Brightfield, 40× oil-immersion objective. Bone marrow aspirate smear.
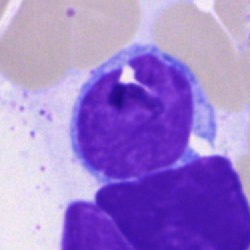
Specimen: bone marrow smear.
Classification: lymphocyte.